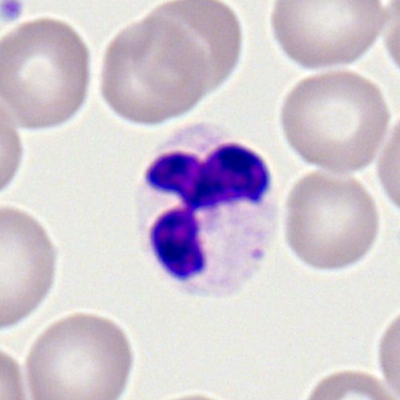The cell shown is a polymorphonuclear neutrophil.